Bone marrow aspirate smear: 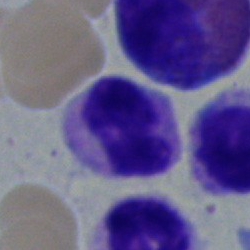
Q: What cell is this?
A: It is a neutrophil (band).